Bone marrow smear · brightfield, 40× oil-immersion objective: 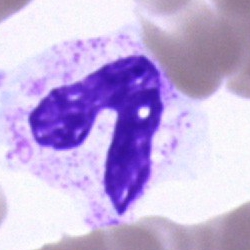 Morphology — neutrophil (band).